Bone marrow smear.
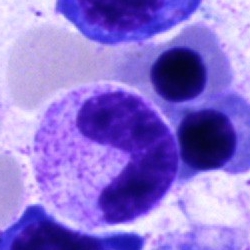

{"cell_type": "band neutrophil", "lineage": "myeloid"}